Bone marrow aspirate smear
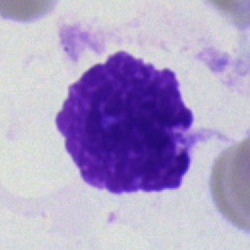
Morphology → artifact.